Bone marrow aspirate smear
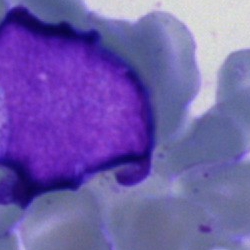 Blast cell.